Bone marrow smear:
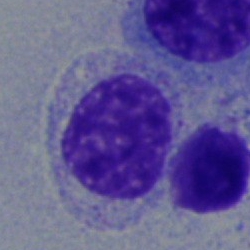Myelocyte.